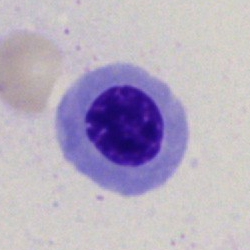 Cell type — nucleated red blood cell.